Peripheral blood smear — 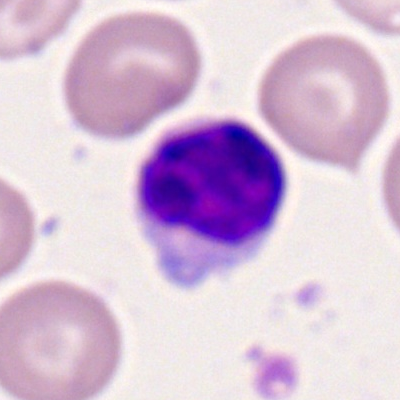
The cell type is lymphocyte.